Bone marrow smear: 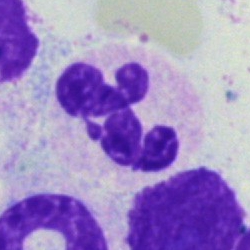

Specimen: bone marrow smear.
Classification: segmented neutrophil.
Lineage: myeloid.